Peripheral blood film — 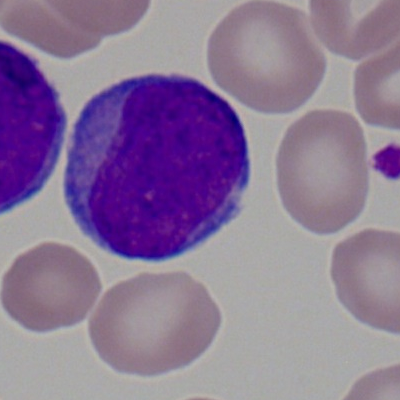 The cell shown is a myeloid blast.